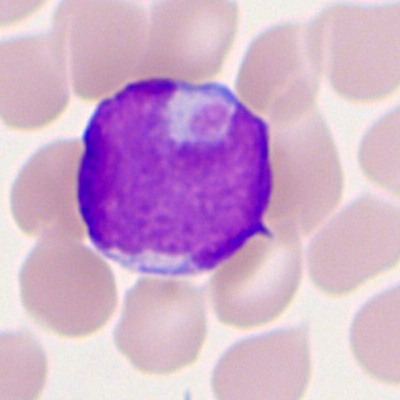Peripheral blood smear showing a myeloid blast.